Bone marrow aspirate smear.
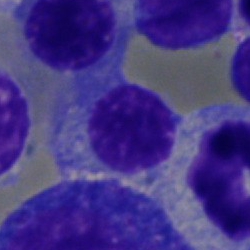
Unidentifiable cell.